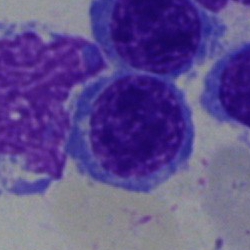

Q: What is shown here?
A: It is an erythroblast.